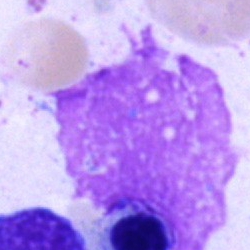

An artefact on a bone marrow smear.